Bone marrow smear: 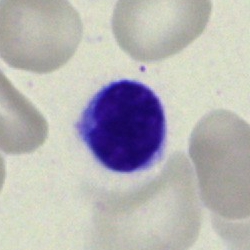
Specimen: bone marrow aspirate smear.
Cell type: lymphocyte.
Lineage: lymphoid.